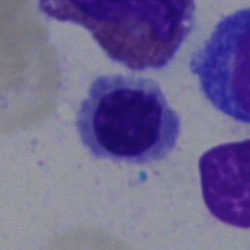
Cell type — nucleated red blood cell.